Bone marrow smear
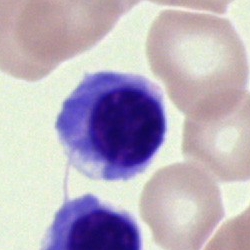 Showing a nucleated red cell.